Image size 250×250; bone marrow aspirate smear: 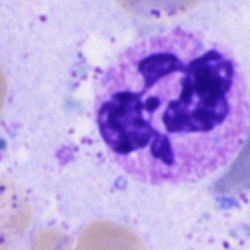Specimen: bone marrow aspirate smear.
Classification: neutrophil (segmented).
Lineage: myeloid.